Bone marrow aspirate smear; brightfield, 40× oil-immersion objective; cell of interest centered in the field.
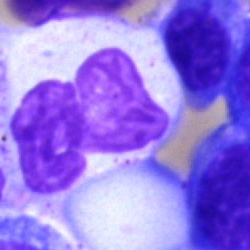
Impression — segmented neutrophil.